Peripheral blood film: 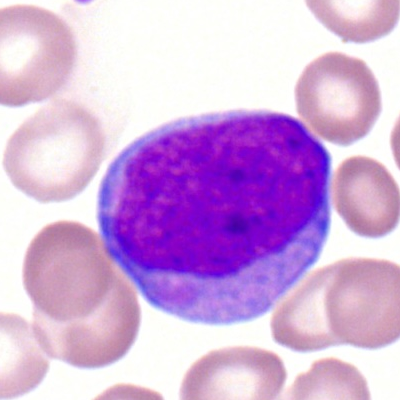

Cell — myeloblast.